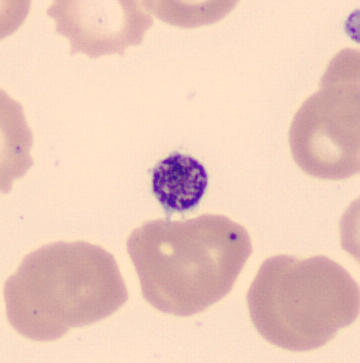 CellaVision DM96. MGG-stained. Peripheral blood smear.

Morphology → platelet (thrombocyte).